Bone marrow smear · MGG-stained · 40× oil immersion
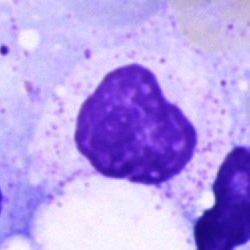

The cell shown is an artifact.